Peripheral blood smear — 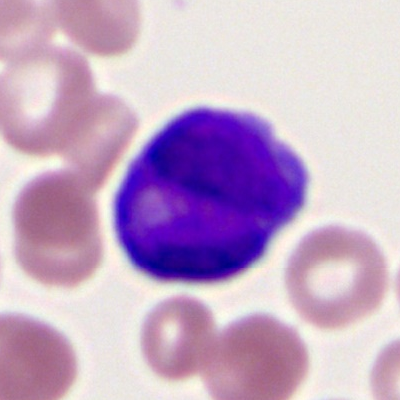 Cell = myeloblast.